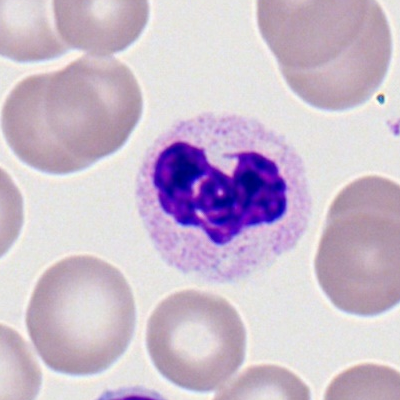 Specimen: peripheral blood film.
Cell type: polymorphonuclear neutrophil.